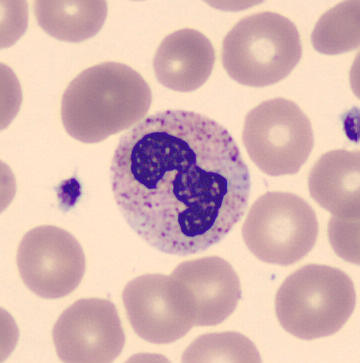
The cell type is segmented neutrophil.
Image: Peripheral blood smear; 360×363 px; automated cell imaging (CellaVision DM96).